Bone marrow smear. 40× oil immersion:
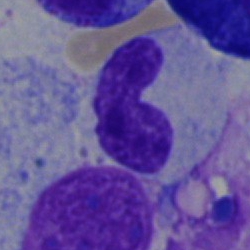Q: Which cell type is shown here?
A: A band-form neutrophil.